Bone marrow smear. MGG-stained: 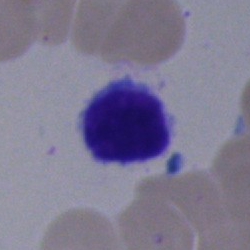 Morphology consistent with a lymphocyte.